Bone marrow smear.
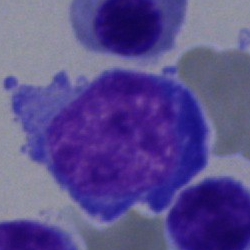
Impression → lymphocyte.